Bone marrow smear: 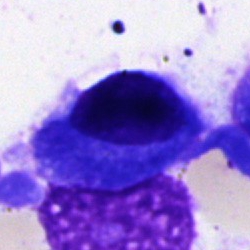

Classification = plasma cell.